Bone marrow smear · 40× oil immersion: 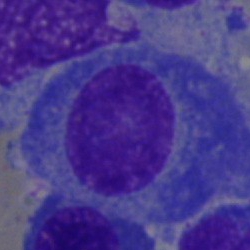
This is a plasma cell.